Bone marrow aspirate smear. 250×250. Brightfield, 40× oil-immersion objective
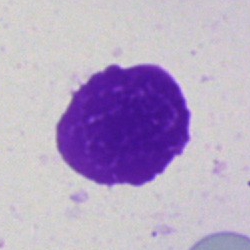 Cell at the center identified as an artefact.